May-Grünwald-Giemsa stain; bone marrow aspirate smear: 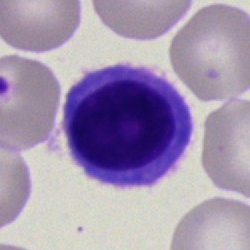

Morphological class: lymphocyte.